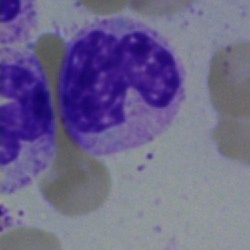 Q: What type of cell is this?
A: A band neutrophil.